Bone marrow aspirate smear:
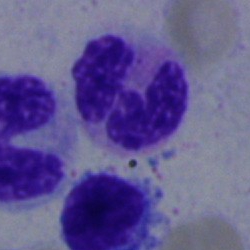Cell at the center identified as a segmented neutrophil.